Bone marrow aspirate smear: 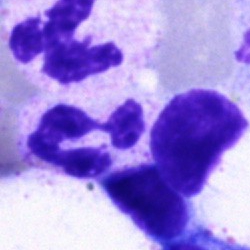
Specimen: bone marrow smear.
Morphological class: polymorphonuclear neutrophil.
Lineage: myeloid.